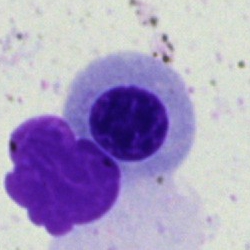 Q: What is shown here?
A: Nucleated red blood cell.